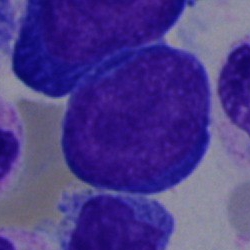Specimen: bone marrow smear.
Classification: pronormoblast.
Lineage: erythroid.